Bone marrow aspirate smear.
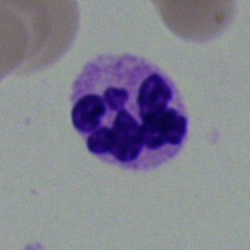 Specimen: bone marrow smear.
Morphological class: polymorphonuclear neutrophil.